Peripheral blood smear.
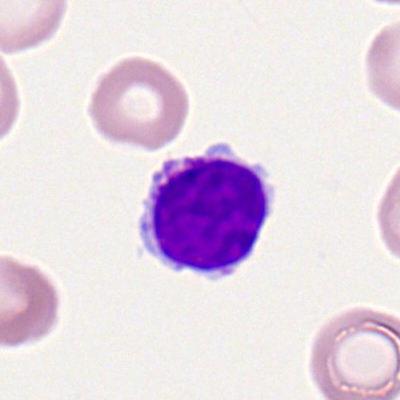

Cell at the center identified as a typical lymphocyte.